Bone marrow smear. Cropped around one cell: 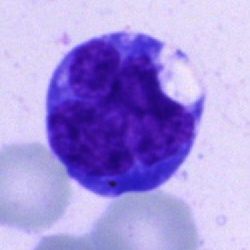The cell is blast cell.